Bone marrow aspirate smear; brightfield, 40× oil-immersion objective.
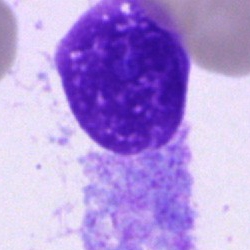 Classification = artefact.